May-Grünwald-Giemsa stain. Bone marrow aspirate smear.
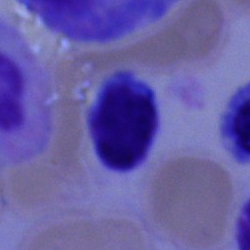Cell at the center identified as a lymphocyte.